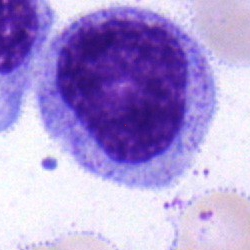

Showing a myelocyte.